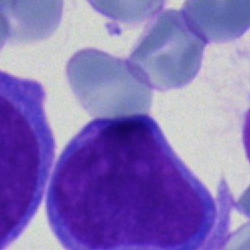

Impression — blast cell.